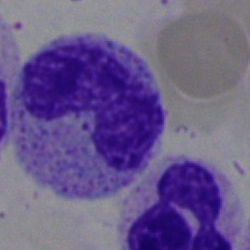 Single-cell crop from a bone marrow smear: neutrophil (band).